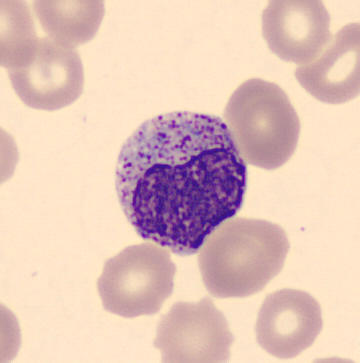Image: Single-cell crop. Peripheral blood smear.

Morphology consistent with a myelocyte.